Bone marrow smear; May-Grünwald-Giemsa stain; cell of interest centered in the field:
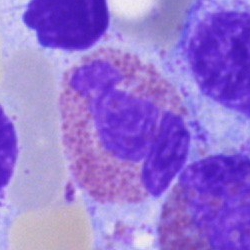
This is an eosinophilic granulocyte.